Field centered on one cell. Peripheral blood smear.
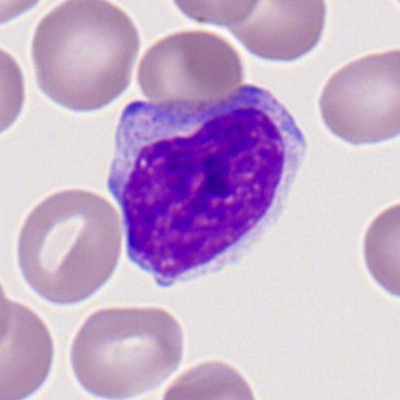Specimen: peripheral blood film.
Cell type: typical lymphocyte.
Lineage: lymphoid.